Brightfield, 40× oil-immersion objective; bone marrow aspirate smear — 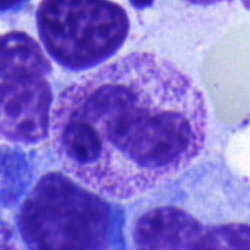

Morphological class = band neutrophil.